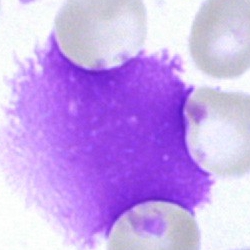 {"cell_type": "artefact"}